400×400 · peripheral blood film.
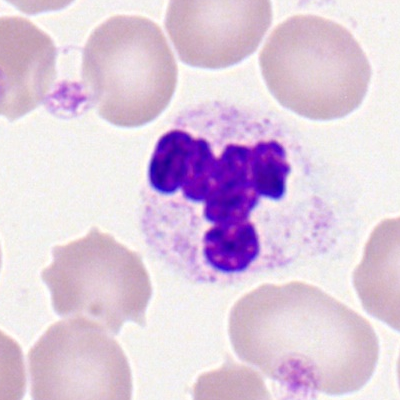A segmented neutrophil.